Bone marrow aspirate smear; single-cell crop; image size 250×250:
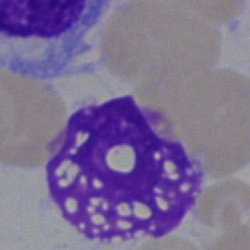

The cell shown is an artifact.